40× objective, oil immersion. 250×250 px. Bone marrow smear.
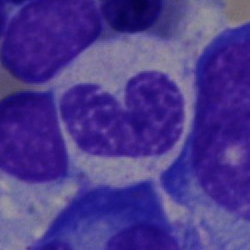This is a neutrophil (band).